Bone marrow aspirate smear; May-Grünwald-Giemsa stain; image size 250×250
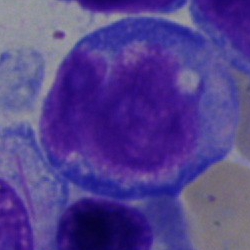

Cell type: blast cell.